Bone marrow aspirate smear
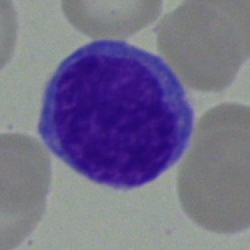 Cell type: blast cell.